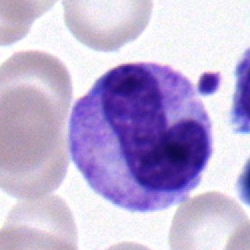
A band-form neutrophil.